Bone marrow aspirate smear.
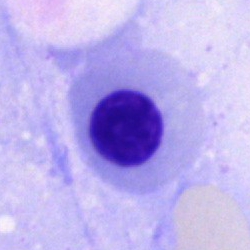 Cell = nucleated red blood cell.